Bone marrow smear.
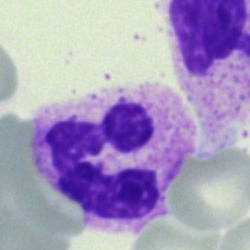 Specimen: bone marrow aspirate smear.
Morphological class: neutrophil (segmented).